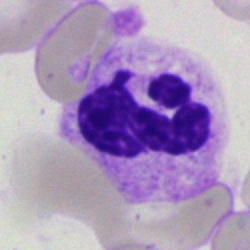

Specimen: bone marrow smear.
Cell type: neutrophil (segmented).
Lineage: myeloid.